May-Grünwald-Giemsa stain. Bone marrow smear — 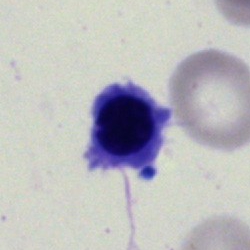The classification is nucleated red cell.